Bone marrow smear:
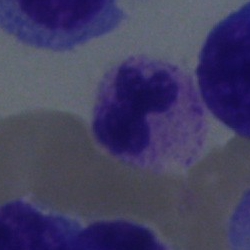 Q: What type of cell is this?
A: A polymorphonuclear neutrophil.